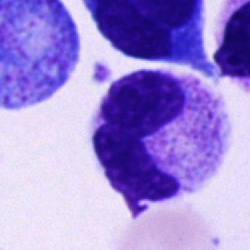Classification: neutrophil (segmented).